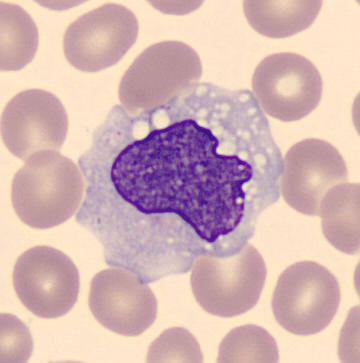

Peripheral blood smear.
Monocyte.